250×250. Bone marrow aspirate smear.
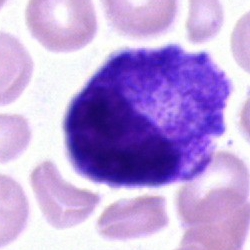
Cell = progranulocyte.